Bone marrow aspirate smear
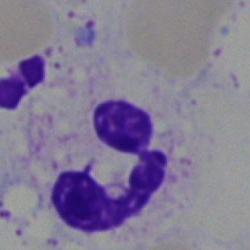Impression — polymorphonuclear neutrophil.